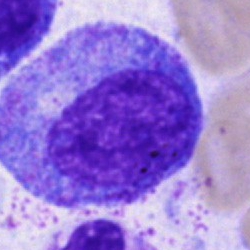Q: Which cell type is shown here?
A: A progranulocyte.